Peripheral blood film · Romanowsky-type stain · cell of interest centered in the field: 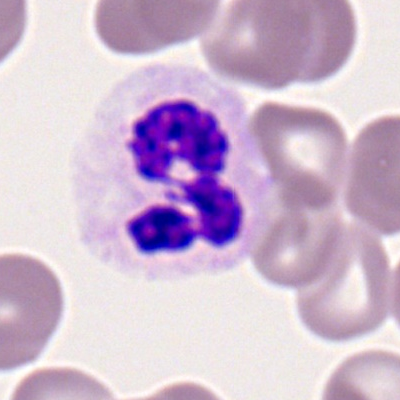
Classification — segmented neutrophil.